Bone marrow smear: 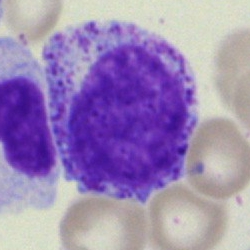 Morphological class — promyelocyte.